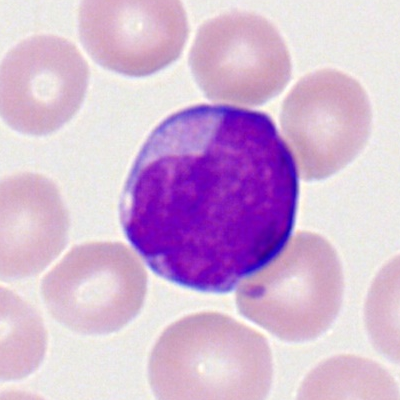

Morphology consistent with a myeloblast.